Bone marrow aspirate smear. 250×250 px.
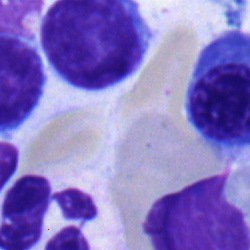

Morphology consistent with a lymphocyte.